MGG-stained. Bone marrow aspirate smear
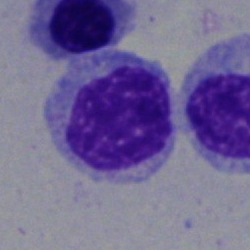
Lymphocyte.